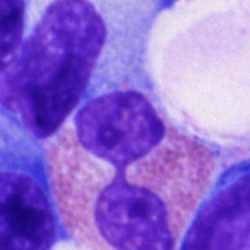
Bone marrow smear showing an eosinophil.